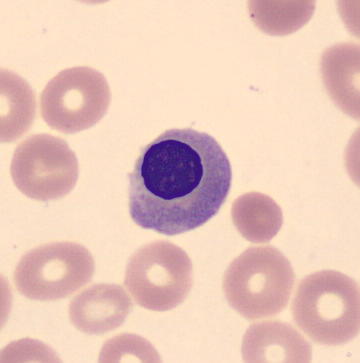 The morphological class is nucleated red blood cell.